Bone marrow aspirate smear; 250 by 250 pixels
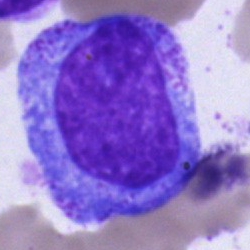
Classification: promyelocyte.